Bone marrow aspirate smear
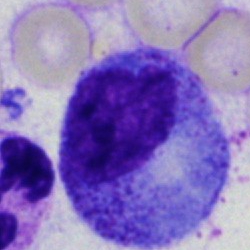Classification — progranulocyte.